Peripheral blood film — 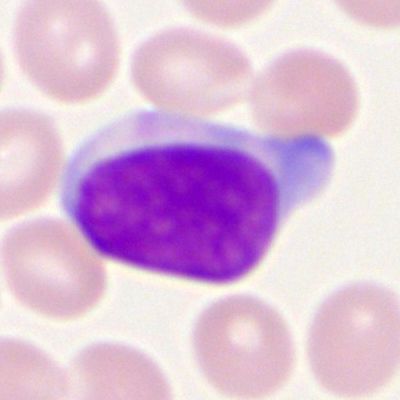
Q: What is shown here?
A: A myeloblast.